Bone marrow smear:
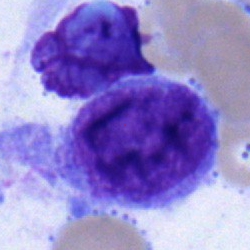

Cell type — blast cell.